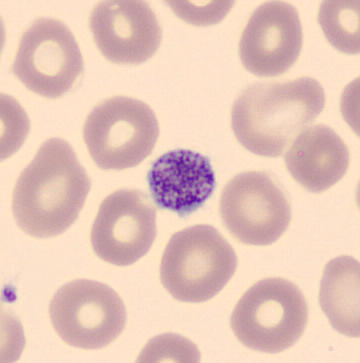{"cell_type": "platelet (thrombocyte)"}